Bone marrow aspirate smear.
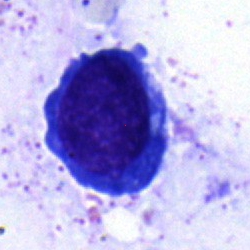Q: What cell is this?
A: Proerythroblast.